Bone marrow aspirate smear:
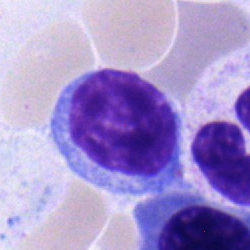
Morphology consistent with a lymphocyte.